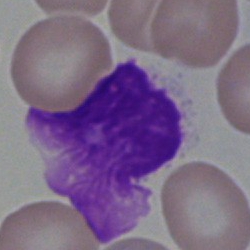
Specimen: bone marrow aspirate smear.
Cell type: artefact.